Bone marrow smear:
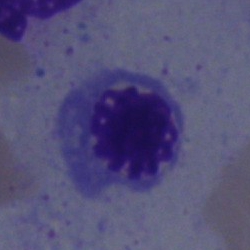
The cell is normoblast.